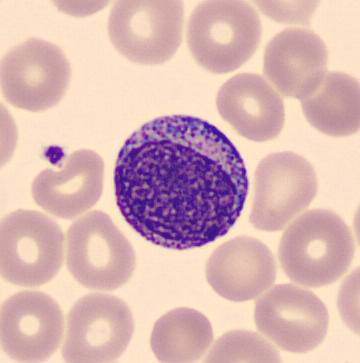
Cell type: promyelocyte.
CellaVision DM96 digital cell image; peripheral blood smear.